Romanowsky-stained. Peripheral blood smear — 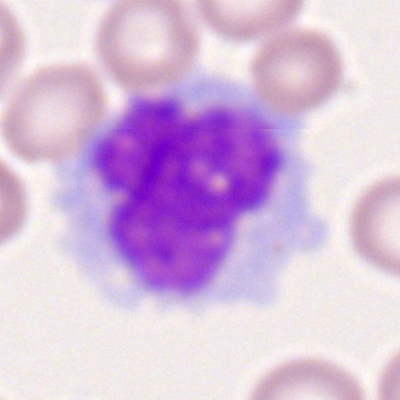Impression — monocyte.